Brightfield, 40× oil-immersion objective · bone marrow aspirate smear — 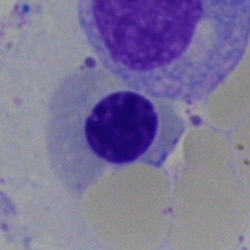
Nucleated red blood cell.